Bone marrow smear: 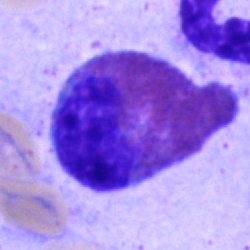

Specimen: bone marrow smear.
Cell type: eosinophil.
Lineage: myeloid.